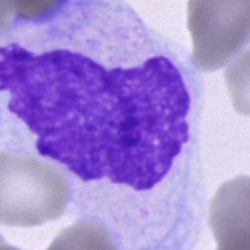 Unidentifiable cell.